Bone marrow aspirate smear
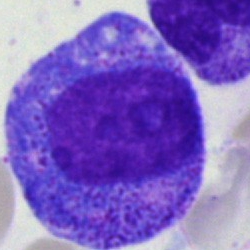 Morphological class = progranulocyte.